Peripheral blood smear; image size 400×400.
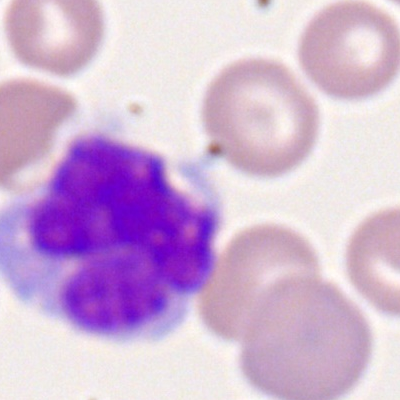 Cell type = monocyte.